Bone marrow smear:
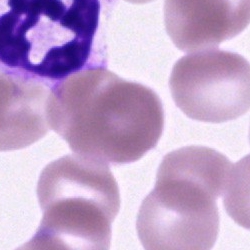 Morphology — segmented neutrophil.